Peripheral blood film. 400×400 px. Brightfield, 100× oil-immersion objective:
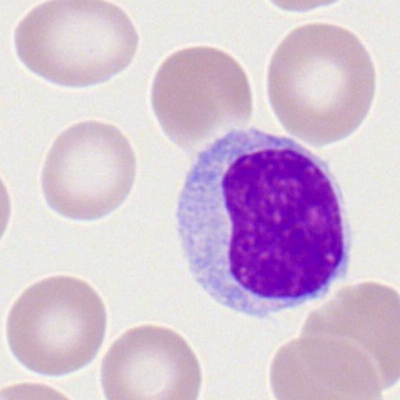Impression — lymphocyte.